Bone marrow smear · May-Grünwald-Giemsa/Pappenheim stain
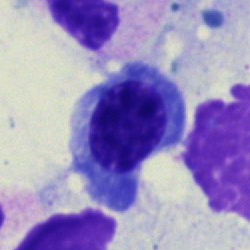

Q: What type of cell is this?
A: This is a normoblast.